Bone marrow aspirate smear; image size 250×250; May-Grünwald-Giemsa/Pappenheim stain:
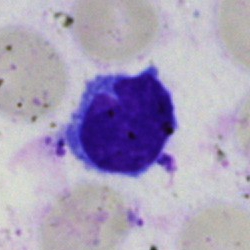

The classification is lymphocyte.